250×250 px; bone marrow smear: 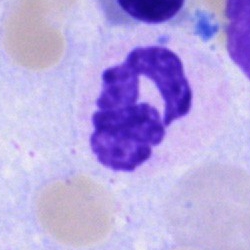Cell at the center identified as a neutrophil (segmented).